Bone marrow smear · 250×250 — 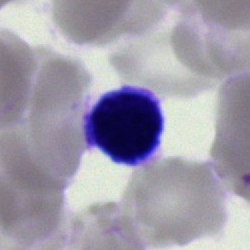Morphology consistent with a lymphocyte.